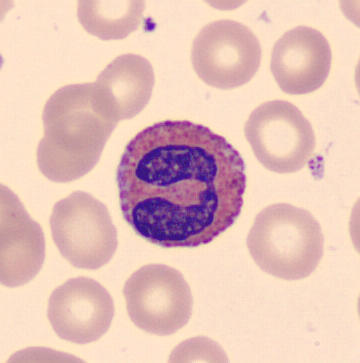 An eosinophil. Preparation: Peripheral blood smear.